Brightfield, 40× oil-immersion objective · bone marrow aspirate smear — 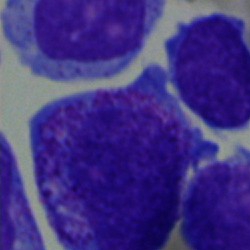

Cell = progranulocyte.